Pappenheim-stained · 40× objective, oil immersion · bone marrow smear
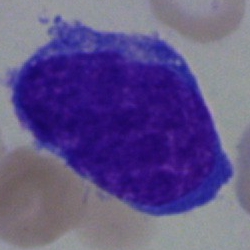Cell at the center identified as a blast.